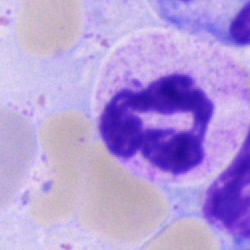
Q: What type of cell is this?
A: It is a segmented neutrophil.